Bone marrow smear. May-Grünwald-Giemsa stain. Cell of interest centered in the field.
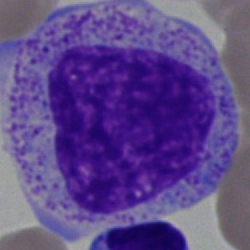

{"cell_type": "myelocyte", "lineage": "myeloid"}